Bone marrow smear. Field centered on one cell. May-Grünwald-Giemsa stain:
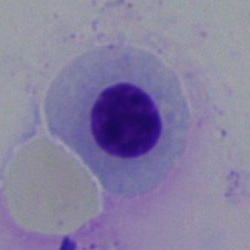
Morphology — erythroblast.